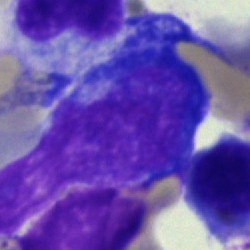

The cell shown is an artefact.